Bone marrow smear; image size 250×250.
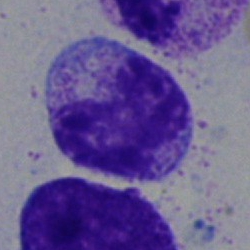Q: What is the morphological classification of this cell?
A: Metamyelocyte.